Peripheral blood film · Romanowsky stain:
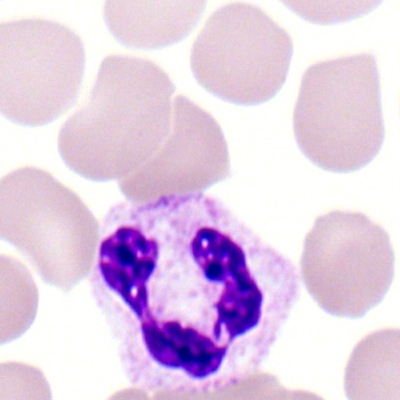

Specimen: peripheral blood smear.
Cell type: segmented neutrophil.
Lineage: myeloid.